Bone marrow smear.
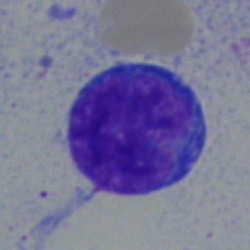Q: Identify the cell.
A: Blast.